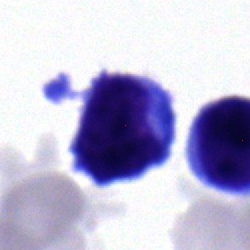 Q: What cell is this?
A: This is a lymphocyte.